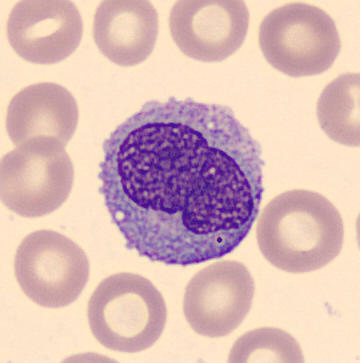

Q: Identify the cell.
A: A monocyte.